Bone marrow aspirate smear; 40× objective, oil immersion; image size 250×250
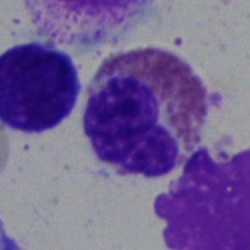 Cell at the center identified as an eosinophil.